Bone marrow smear — 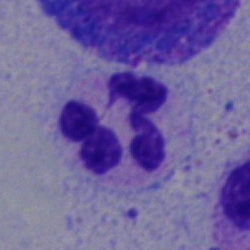 Cell — polymorphonuclear neutrophil.